Cropped around one cell; bone marrow aspirate smear.
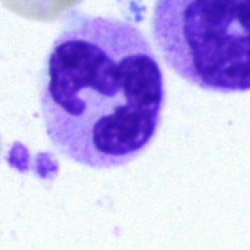 Cell type: segmented neutrophil.